Bone marrow aspirate smear; cropped around one cell: 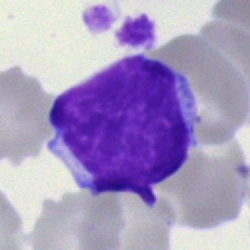
Lymphocyte.